Bone marrow aspirate smear. Single-cell crop. May-Grünwald-Giemsa/Pappenheim stain:
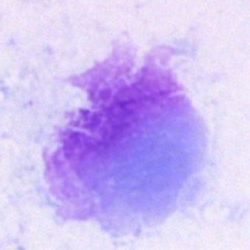An artifact.